MGG-stained · 250 by 250 pixels · bone marrow aspirate smear.
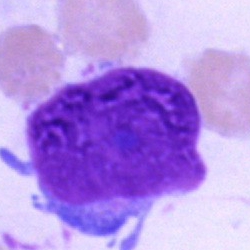
Specimen: bone marrow smear.
Morphological class: artifact.